Bone marrow aspirate smear: 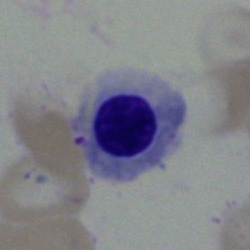

Q: What type of cell is this?
A: It is a nucleated red blood cell.